Bone marrow smear
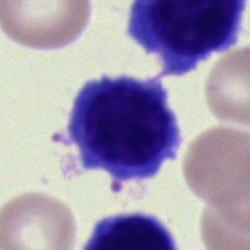 A nucleated red cell.